Bone marrow aspirate smear — 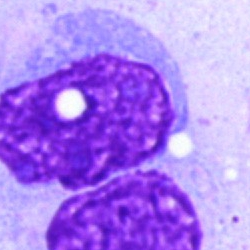
{"cell_type": "artefact"}